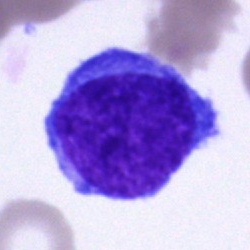

Classification — blast.